Bone marrow aspirate smear. Cell of interest centered in the field: 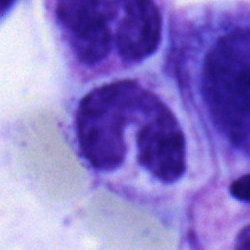

This is a stab cell.